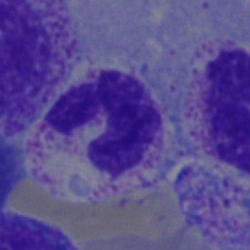Single-cell crop from a bone marrow smear: polymorphonuclear neutrophil.